Bone marrow smear
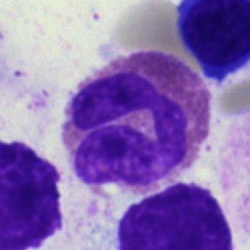

Q: What is the morphological classification of this cell?
A: This is an eosinophil.